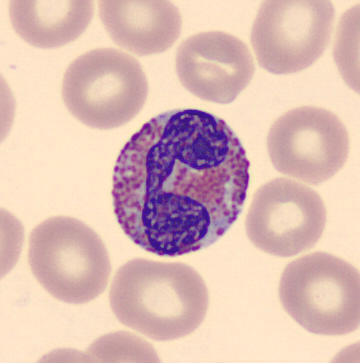Morphology consistent with an eosinophilic granulocyte.
Peripheral blood film.